Bone marrow smear.
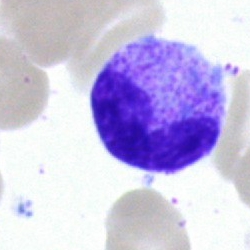 Specimen: bone marrow aspirate smear.
Cell: band neutrophil.
Lineage: myeloid.